Bone marrow aspirate smear
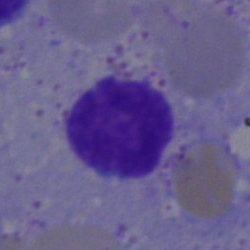
Impression → lymphocyte.